40× oil immersion. Bone marrow smear. May-Grünwald-Giemsa stain:
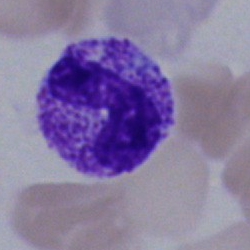

Cell type — segmented neutrophil.